Pappenheim-stained; bone marrow smear: 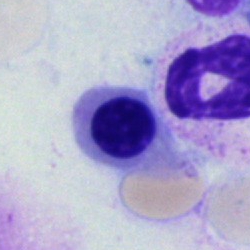

This is a nucleated red blood cell.